Bone marrow aspirate smear.
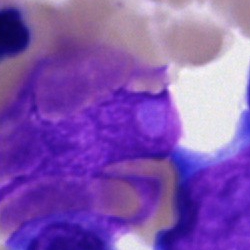 Q: What is shown here?
A: This is an artifact.